Brightfield microscopy, 40× oil immersion; bone marrow smear; May-Grünwald-Giemsa/Pappenheim stain
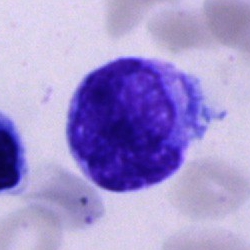Unidentifiable cell.